Cell of interest centered in the field · bone marrow smear: 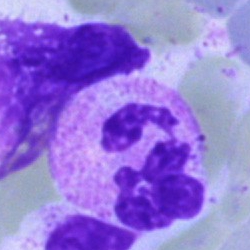 Q: What is shown here?
A: It is a polymorphonuclear neutrophil.